Cell of interest centered in the field; image size 250×250; bone marrow aspirate smear.
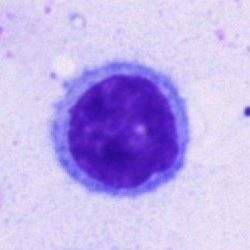The cell is lymphocyte.